Bone marrow smear. Field centered on one cell
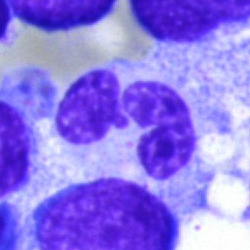Specimen: bone marrow aspirate smear.
Cell: polymorphonuclear neutrophil.
Lineage: myeloid.